Bone marrow smear.
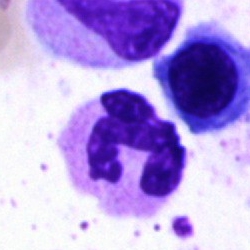

Cell at the center identified as a polymorphonuclear neutrophil.